Bone marrow aspirate smear. Single-cell crop:
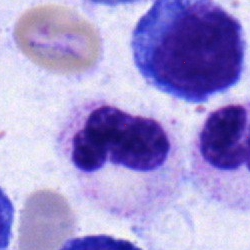

The cell type is segmented neutrophil.